Bone marrow aspirate smear
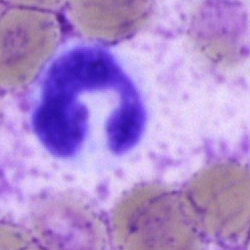The cell shown is a segmented neutrophil.